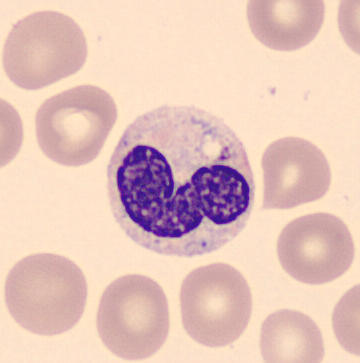

Q: What cell is this?
A: A neutrophil (band). Image: Peripheral blood film.